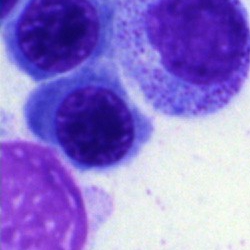Q: Which cell type is shown here?
A: This is a normoblast.